Peripheral blood film: 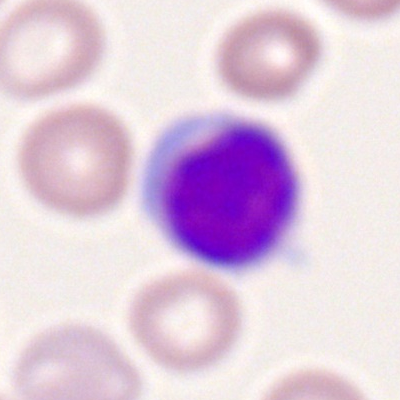The classification is lymphocyte.